Cell of interest centered in the field; bone marrow aspirate smear:
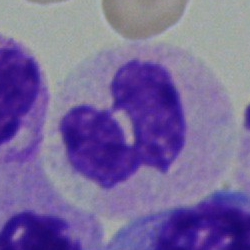 Morphology → segmented neutrophil.